Bone marrow aspirate smear
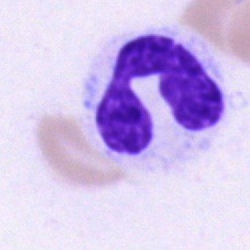The cell shown is a segmented neutrophil.